Bone marrow aspirate smear: 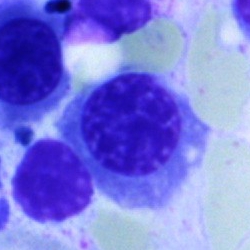 Specimen: bone marrow smear.
Cell: normoblast.
Lineage: erythroid.